Bone marrow smear. Single-cell crop.
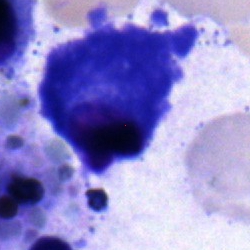 Specimen: bone marrow aspirate smear.
Classification: plasmacyte.
Lineage: lymphoid.